250×250 · 40× objective, oil immersion · bone marrow smear:
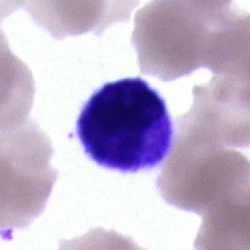Lymphocyte.